Bone marrow aspirate smear. MGG-stained:
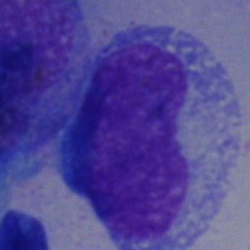

The cell is artefact.